Bone marrow smear.
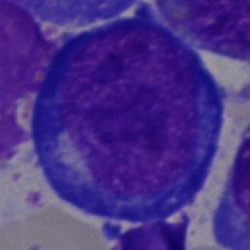 The morphological class is proerythroblast.